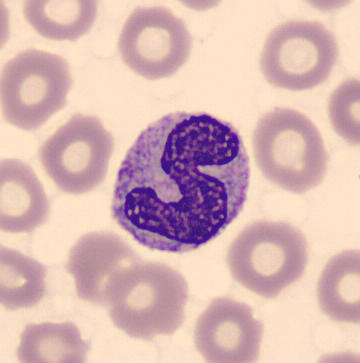 Monocyte.

Peripheral blood smear · MGG-stained.